Bone marrow aspirate smear — 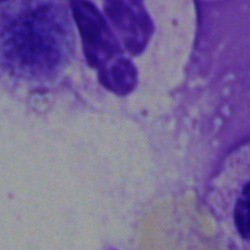

Artefact.